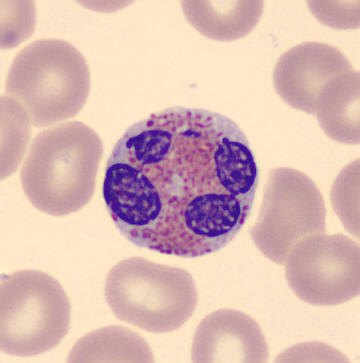
Specimen: peripheral blood film.
Cell type: eosinophilic granulocyte.
Lineage: myeloid.

Image: MGG-stained.